Peripheral blood smear: 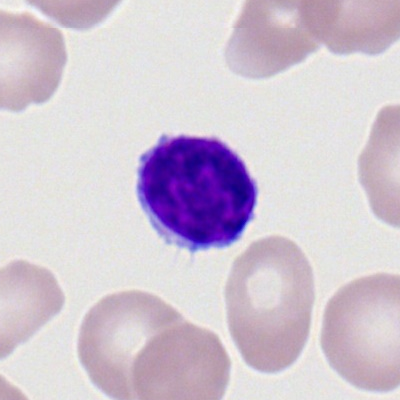

Cell at the center identified as a lymphocyte.